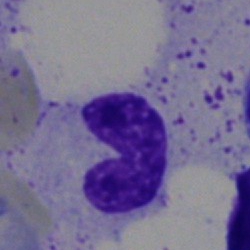
Cell type: band-form neutrophil.